Bone marrow smear:
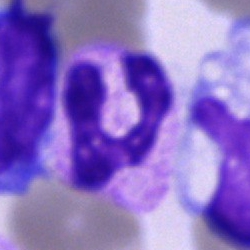Classification — polymorphonuclear neutrophil.